Brightfield, 100× oil-immersion objective. Image size 400×400. Peripheral blood film: 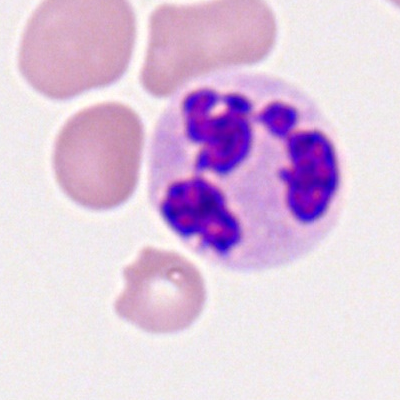Cell type — polymorphonuclear neutrophil.